Bone marrow aspirate smear.
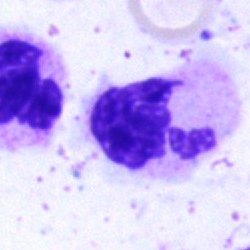 A polymorphonuclear neutrophil.